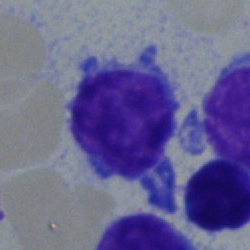

The classification is lymphocyte.